May-Grünwald-Giemsa/Pappenheim stain. 250 by 250 pixels. Bone marrow aspirate smear: 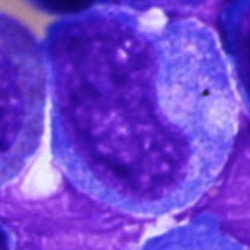

Q: Identify the cell.
A: It is a monocyte.